Bone marrow aspirate smear
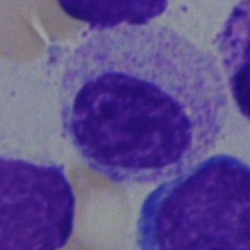Q: What type of cell is this?
A: It is a myelocyte.